Bone marrow smear. Cell of interest centered in the field — 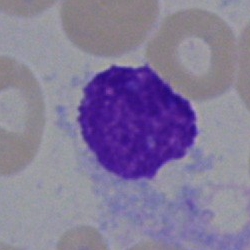Morphology → artifact.